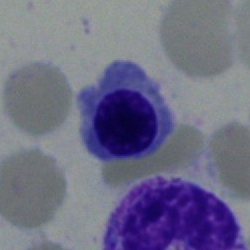

Specimen: bone marrow smear.
Cell: nucleated red blood cell.
Lineage: erythroid.